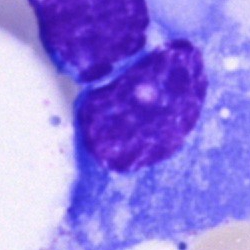 Bone marrow smear showing a plasmacyte.